Bone marrow aspirate smear.
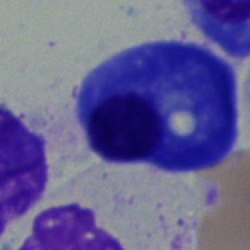
Specimen: bone marrow aspirate smear.
Morphological class: plasmacyte.
Lineage: lymphoid.